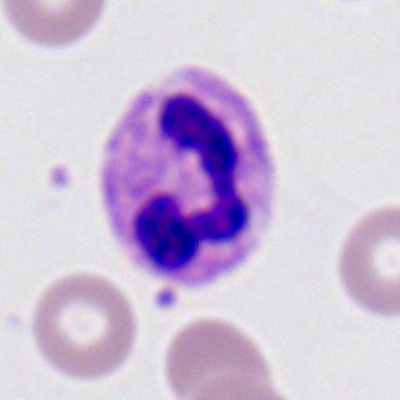
Morphological class — segmented neutrophil.